Bone marrow smear
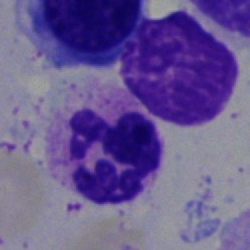 This is a neutrophil (segmented).